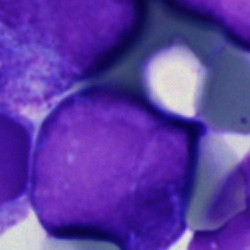The morphological class is blast.